Bone marrow smear
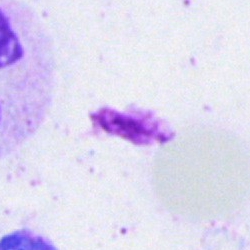
Cell type = artifact.